Peripheral blood film: 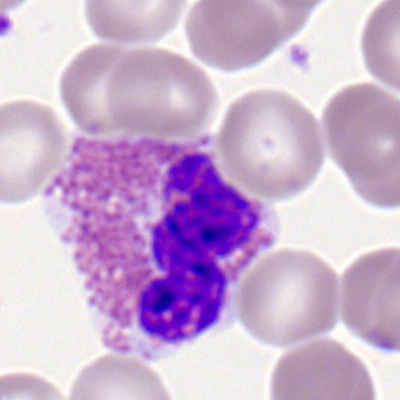Impression — eosinophilic granulocyte.